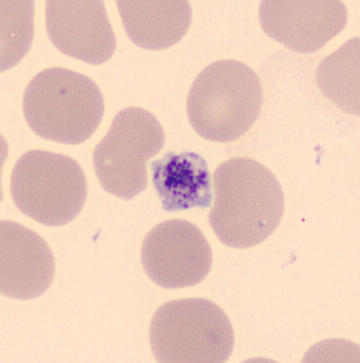Image: Peripheral blood smear. Morphological class: thrombocyte.